Bone marrow aspirate smear:
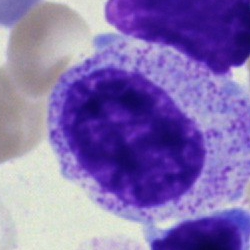

This is a myelocyte.